Peripheral blood film:
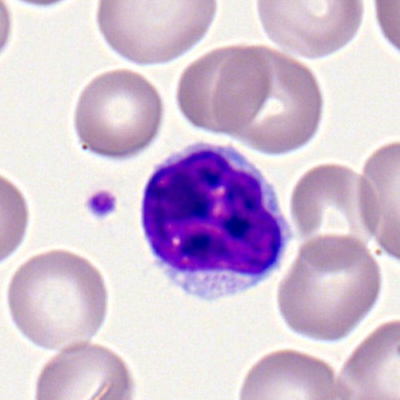

Morphology → typical lymphocyte.